Bone marrow smear; 250 by 250 pixels
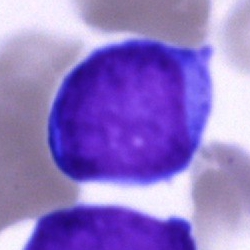Cell type: blast cell.